Bone marrow smear.
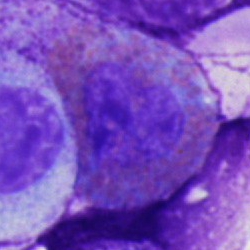
Showing an eosinophil.